Bone marrow aspirate smear; image size 250×250:
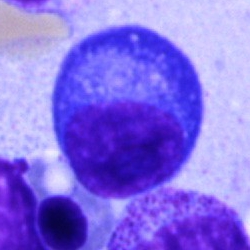 Q: Identify the cell.
A: It is a plasmacyte.